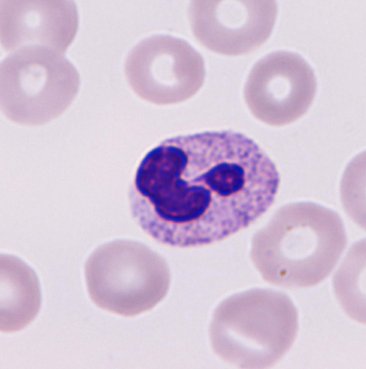

Cell = neutrophilic granulocyte.